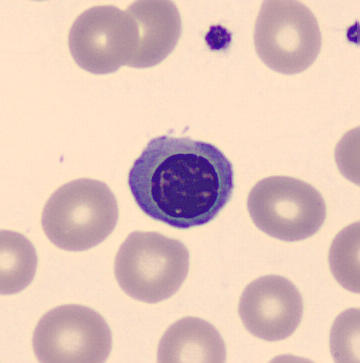Single-cell crop from a peripheral blood smear: erythroblast.